Cell of interest centered in the field. 40× objective, oil immersion. Bone marrow smear.
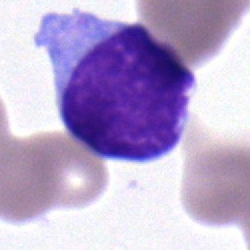 Blast cell.